40× objective, oil immersion. Bone marrow smear. Cell of interest centered in the field: 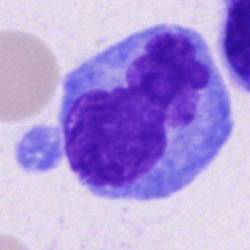 Morphology consistent with a plasmacyte.